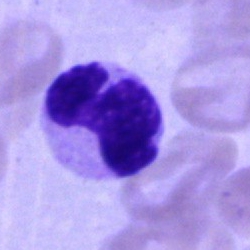A segmented neutrophil on a bone marrow smear.